Bone marrow aspirate smear: 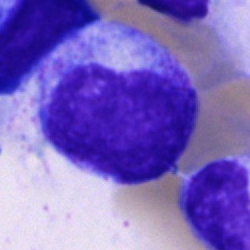
A promyelocyte.